40× objective, oil immersion; MGG-stained; bone marrow aspirate smear — 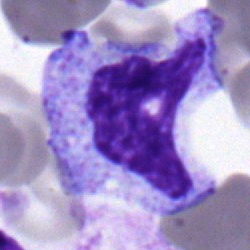 Q: What type of cell is this?
A: Myelocyte.